Bone marrow smear. Cropped around one cell — 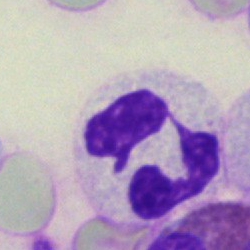 Specimen: bone marrow aspirate smear.
Morphological class: polymorphonuclear neutrophil.
Lineage: myeloid.